Bone marrow smear
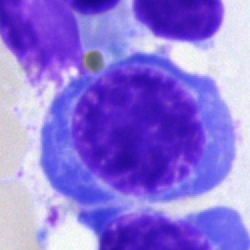
{"cell_type": "nucleated red cell", "lineage": "erythroid"}